Cropped around one cell · May-Grünwald-Giemsa stain · bone marrow smear: 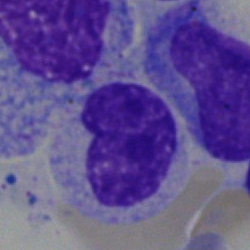 Morphology — metamyelocyte.